Bone marrow aspirate smear: 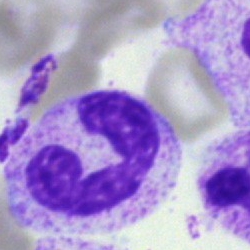
Q: Which cell type is shown here?
A: Neutrophil (segmented).